May-Grünwald-Giemsa/Pappenheim stain · bone marrow smear — 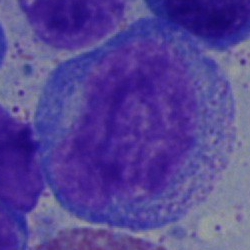 This is a promyelocyte.